Peripheral blood film · image size 400×400 · M8 digital microscope (Precipoint), 100× oil immersion.
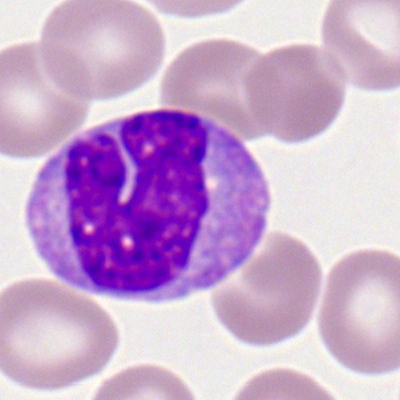Q: Which cell type is shown here?
A: It is a monocyte.